Bone marrow aspirate smear
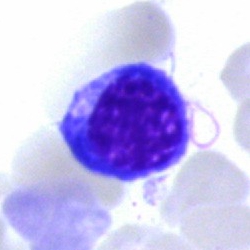
Classification = normoblast.